400×400 px. Peripheral blood smear: 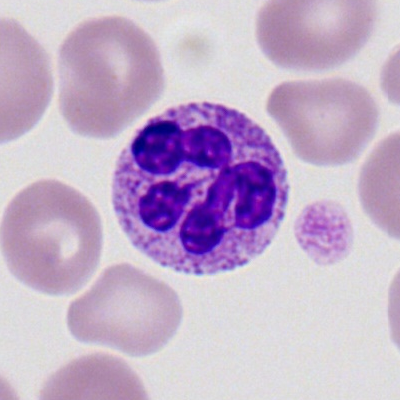
Q: What is shown here?
A: This is a neutrophil (segmented).